Bone marrow smear:
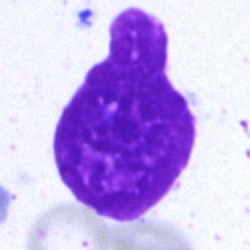Q: What is shown here?
A: This is an artefact.